Bone marrow smear: 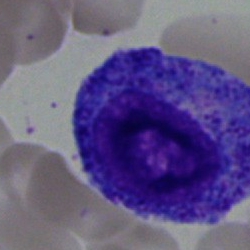
This is a promyelocyte.